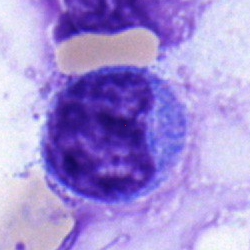The cell type is monocyte.